Image size 250×250. Single-cell crop. Bone marrow smear:
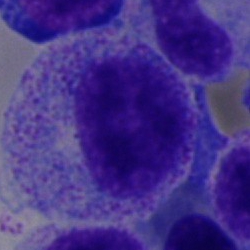

Cell type = myelocyte.